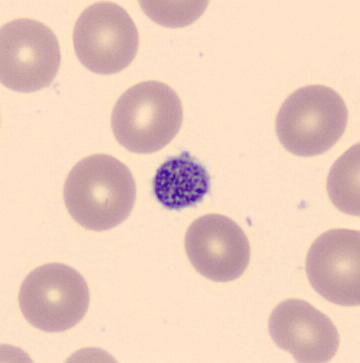Cell type = thrombocyte.